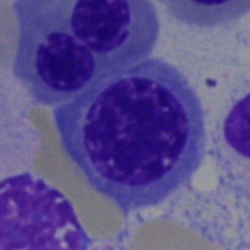 Specimen: bone marrow aspirate smear.
Classification: normoblast.
Lineage: erythroid.